250 by 250 pixels. Bone marrow aspirate smear. 40× oil immersion: 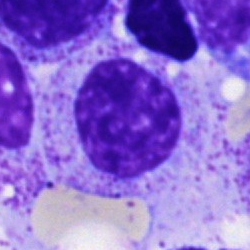Showing a myelocyte.